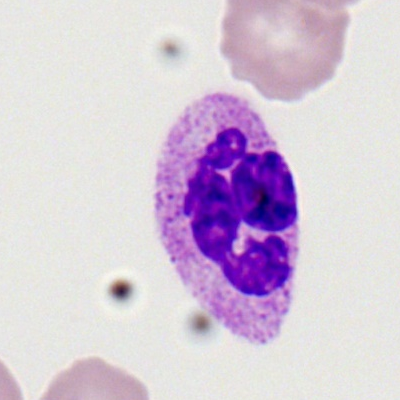Cell — segmented neutrophil.